Bone marrow smear:
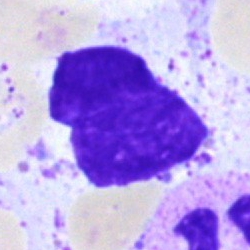
Q: What is shown here?
A: It is an artefact.